Bone marrow aspirate smear.
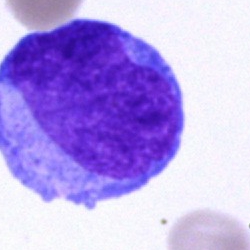 Cell type = blast cell.